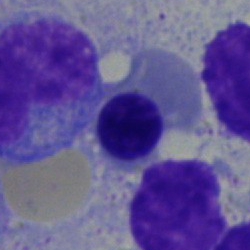
Impression → erythroblast.